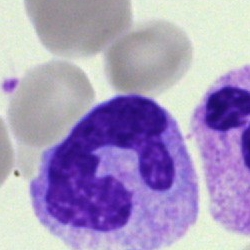A monocyte.